Bone marrow aspirate smear — 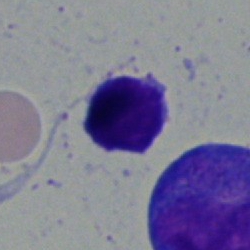 A lymphocyte.